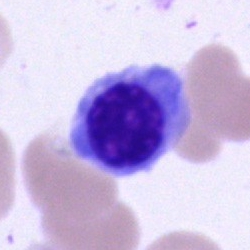Showing a nucleated red cell.